Bone marrow aspirate smear:
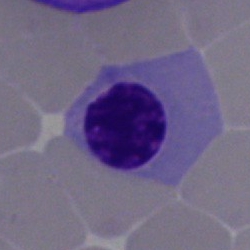 Q: What type of cell is this?
A: Normoblast.